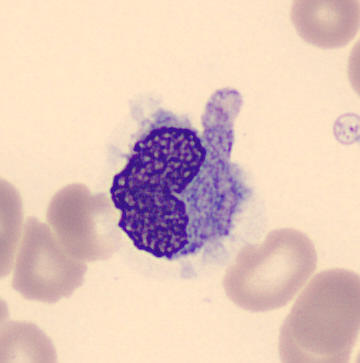Monocyte. Peripheral blood film.